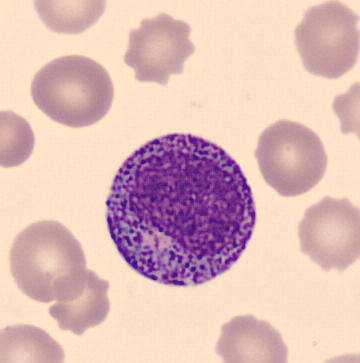

Specimen: peripheral blood film.
Morphological class: promyelocyte.
Lineage: myeloid. May-Grünwald-Giemsa-stained.